Bone marrow smear · MGG-stained
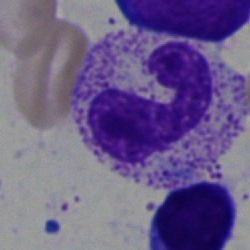

Classification — neutrophil (segmented).